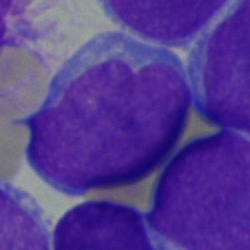

Cell type = blast.